Bone marrow smear — 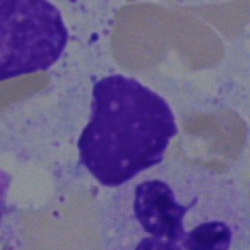A lymphocyte.